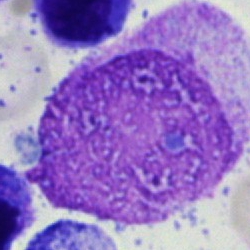

Bone marrow smear showing an artefact.